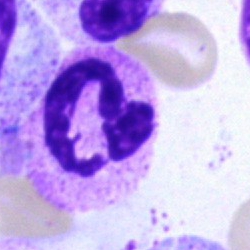Impression → polymorphonuclear neutrophil.